Bone marrow aspirate smear.
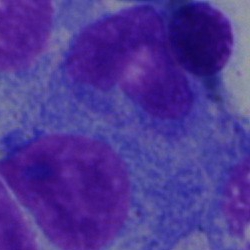Q: What is shown here?
A: A plasmacyte.